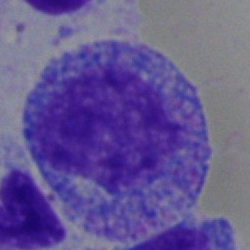
Single-cell crop from a bone marrow smear: promyelocyte.